Cell of interest centered in the field; bone marrow smear; 250×250 — 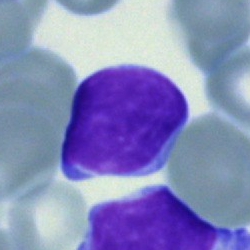
The cell shown is a lymphocyte.